Bone marrow smear; cropped around one cell.
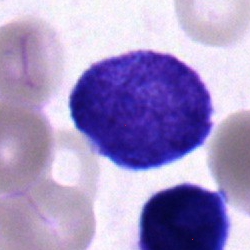 Specimen: bone marrow smear.
Cell type: blast cell.